Bone marrow smear — 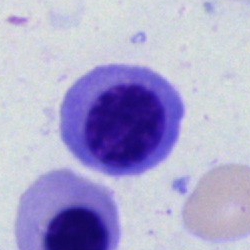

Cell type: erythroblast.